Peripheral blood smear
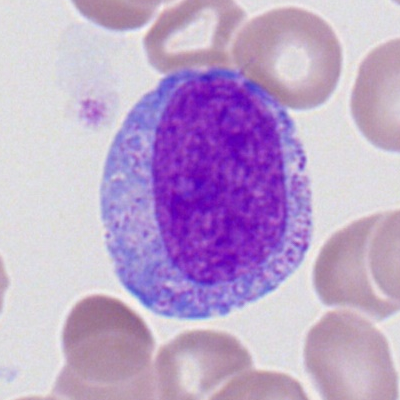 Progranulocyte.